40× objective, oil immersion. Image size 250×250. Bone marrow smear.
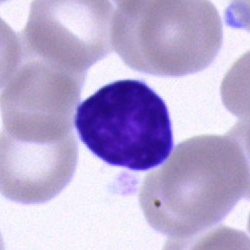Morphology consistent with a lymphocyte.